Romanowsky stain. Peripheral blood smear. Cell of interest centered in the field
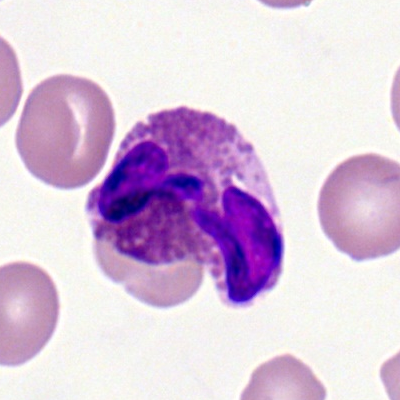 {"cell_type": "eosinophilic granulocyte", "lineage": "myeloid"}